Bone marrow aspirate smear; 250 by 250 pixels; 40× objective, oil immersion.
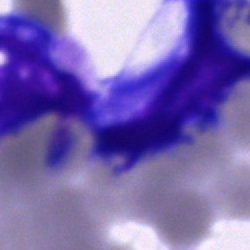
Cell type — blast cell.